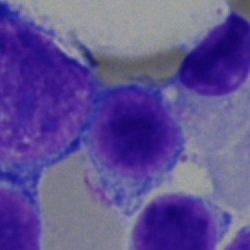

A normoblast on a bone marrow smear.